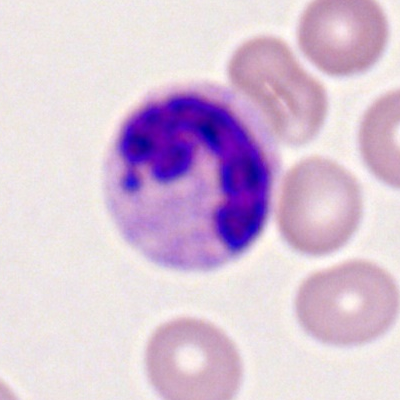

{"cell_type": "segmented neutrophil", "lineage": "myeloid"}